Bone marrow aspirate smear: 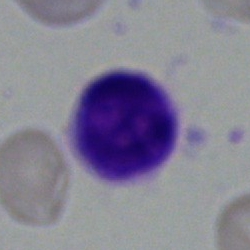
Q: Identify the cell.
A: This is a lymphocyte.